Bone marrow aspirate smear.
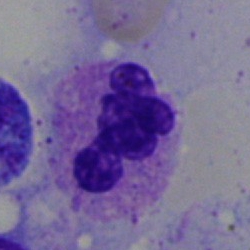

Cell type — neutrophil (segmented).